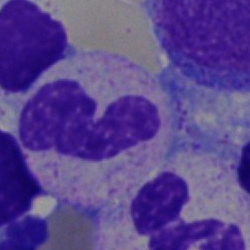Specimen: bone marrow smear.
Morphological class: segmented neutrophil.
Lineage: myeloid.